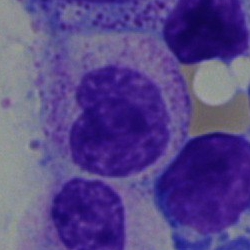

Specimen: bone marrow smear.
Morphological class: metamyelocyte.
Lineage: myeloid.